Bone marrow smear — 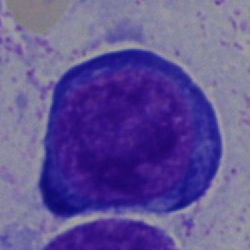
{"cell_type": "proerythroblast", "lineage": "erythroid"}